Bone marrow smear:
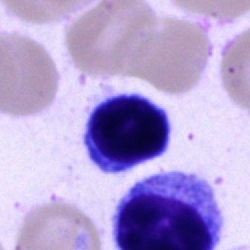The cell shown is a lymphocyte.